Bone marrow aspirate smear; May-Grünwald-Giemsa stain: 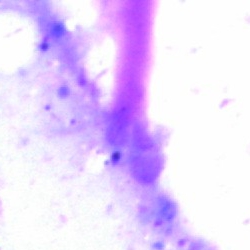
Specimen: bone marrow smear.
Morphological class: artifact.